Brightfield, 40× oil-immersion objective; bone marrow smear
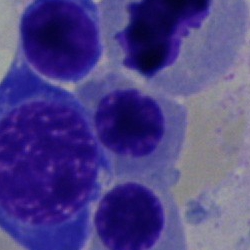

{"cell_type": "nucleated red cell", "lineage": "erythroid"}